Brightfield microscopy, 40× oil immersion. Bone marrow smear: 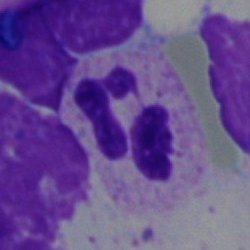
The cell shown is a polymorphonuclear neutrophil.